Bone marrow smear. Single-cell crop
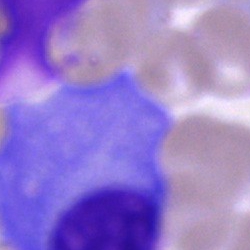Morphology → plasmacyte.